Bone marrow smear: 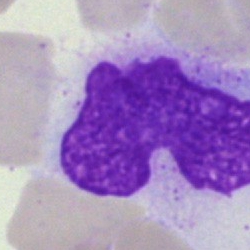 Cell type: artifact.